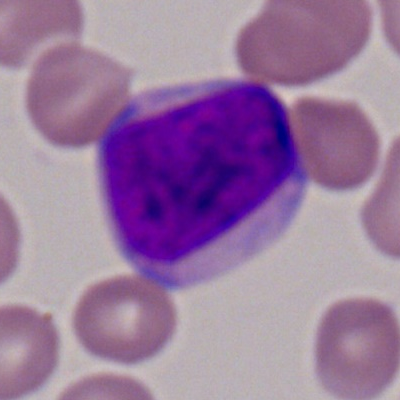
A myeloid blast.